Cell of interest centered in the field · bone marrow smear — 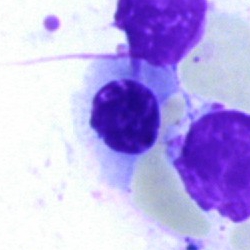 Classification: nucleated red cell.